Bone marrow aspirate smear.
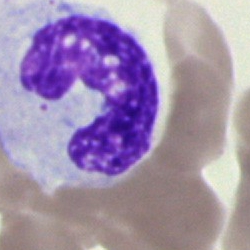 Morphology → band-form neutrophil.